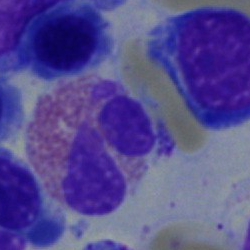 Cell at the center identified as an eosinophil.